Bone marrow smear · image size 250×250
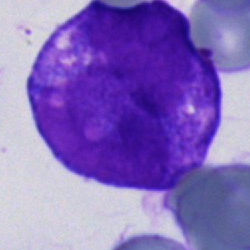 Morphology → blast cell.